Peripheral blood smear.
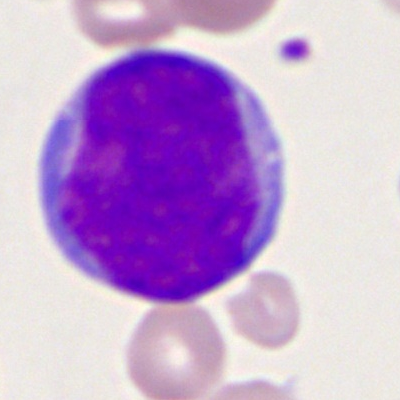
This is a myeloblast.